Bone marrow smear · 250 by 250 pixels
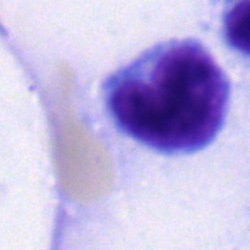

The classification is lymphocyte.